Brightfield, 40× oil-immersion objective; bone marrow smear — 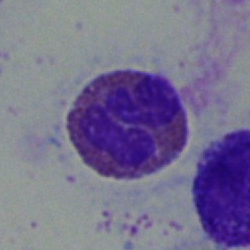
Showing an eosinophil.